Brightfield, 40× oil-immersion objective. Bone marrow smear — 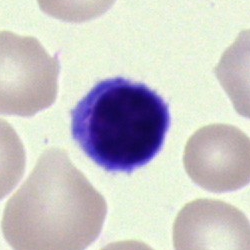
This is a lymphocyte.